Cropped around one cell. Peripheral blood smear.
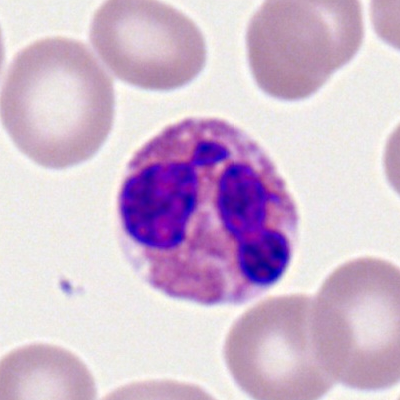This is an eosinophilic granulocyte.